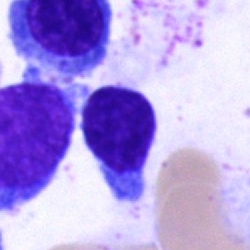Q: What type of cell is this?
A: This is a lymphocyte.